Pappenheim-stained · bone marrow aspirate smear:
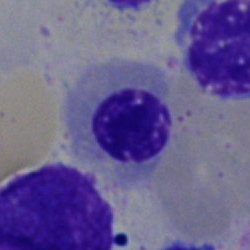 Cell type: erythroblast.